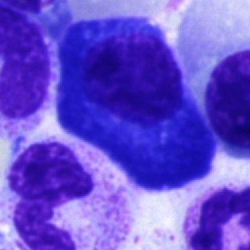

Single-cell crop from a bone marrow smear: plasmacyte.